Bone marrow smear.
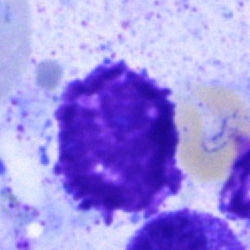 Artifact.